Bone marrow smear: 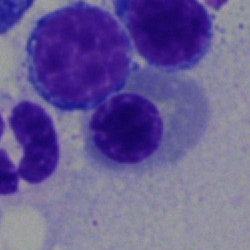
The cell is normoblast.